Bone marrow smear — 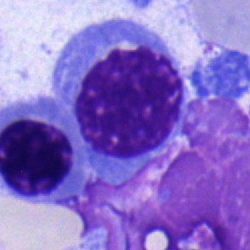 Morphological class = nucleated red cell.